May-Grünwald-Giemsa/Pappenheim stain · bone marrow smear · 250×250 px.
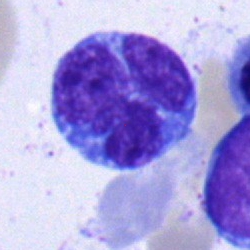This is a monocyte.